Bone marrow aspirate smear · image size 250×250:
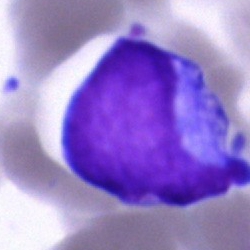

Specimen: bone marrow smear.
Morphological class: blast.